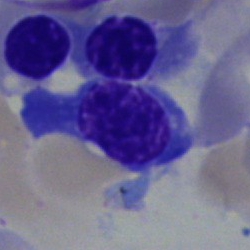

Q: Identify the cell.
A: It is a normoblast.